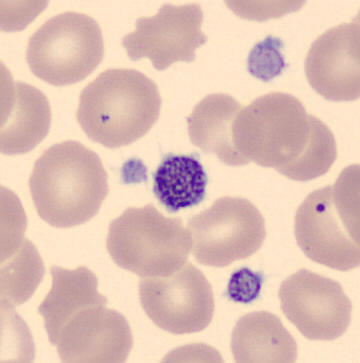

Q: What is shown here?
A: A platelet (thrombocyte).